Bone marrow aspirate smear:
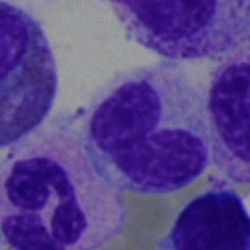Specimen: bone marrow smear.
Classification: band-form neutrophil.
Lineage: myeloid.